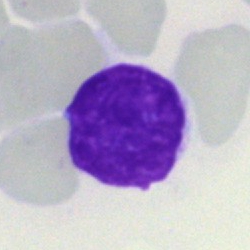

Morphology → artifact.